Bone marrow aspirate smear — 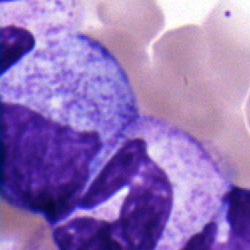Showing a myelocyte.